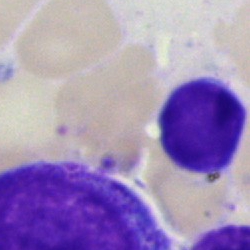
The morphological class is lymphocyte.